Bone marrow smear: 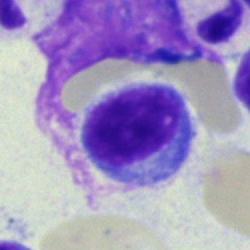
Morphology — lymphocyte.